Bone marrow smear: 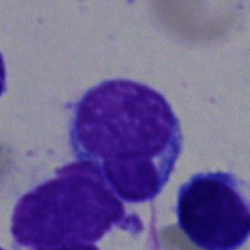
Morphology consistent with a lymphocyte.